Bone marrow smear: 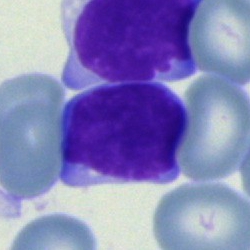 This is a lymphocyte.